May-Grünwald-Giemsa/Pappenheim stain · bone marrow smear · 250×250: 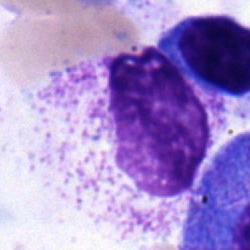
Showing a metamyelocyte.